Peripheral blood film · 400×400 · M8 digital microscope (Precipoint), 100× oil immersion — 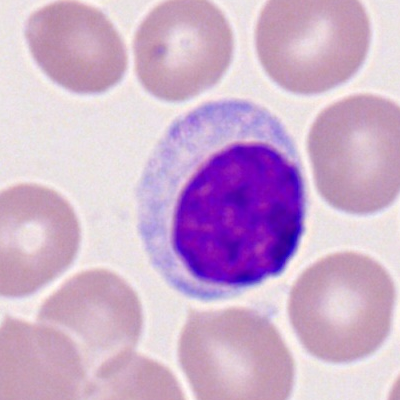A typical lymphocyte.